Bone marrow smear.
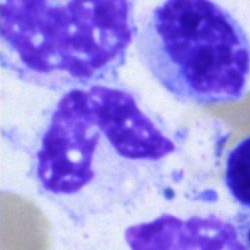
Segmented neutrophil.